Bone marrow aspirate smear: 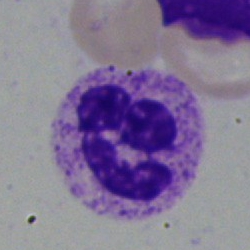The cell is polymorphonuclear neutrophil.